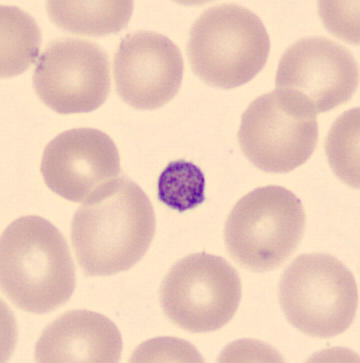

Q: What is this?
A: This is a platelet.
Preparation: Peripheral blood smear.